Bone marrow aspirate smear — 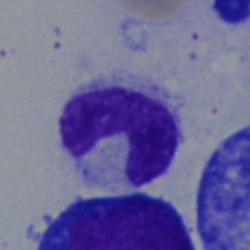 Q: What type of cell is this?
A: This is a band-form neutrophil.